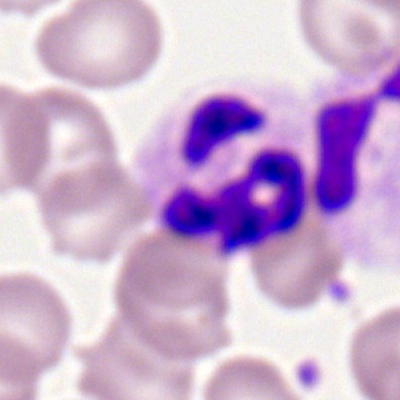 Cell at the center identified as a segmented neutrophil.